May-Grünwald-Giemsa/Pappenheim stain; bone marrow smear:
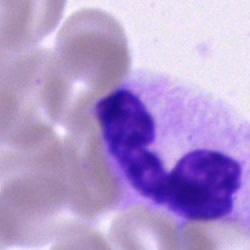
This is a neutrophil (segmented).